Bone marrow aspirate smear · brightfield, 40× oil-immersion objective — 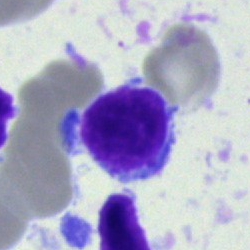

Specimen: bone marrow aspirate smear.
Classification: lymphocyte.